250 by 250 pixels · bone marrow smear · 40× objective, oil immersion.
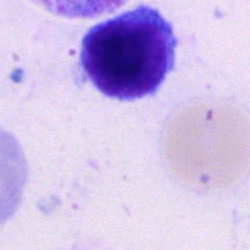
Morphology consistent with a lymphocyte.